Bone marrow smear
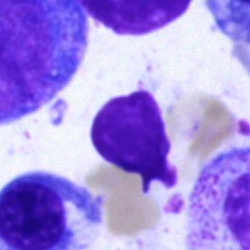 Artifact.